Bone marrow aspirate smear: 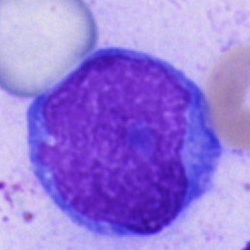 The cell shown is a blast.